Bone marrow smear: 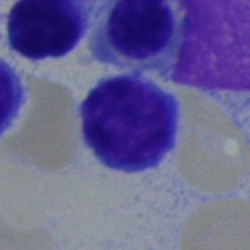

A lymphocyte.